Bone marrow smear. 250×250:
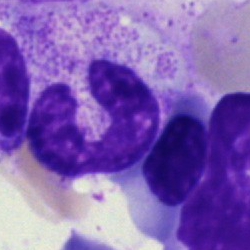 A neutrophil (segmented).